Bone marrow aspirate smear.
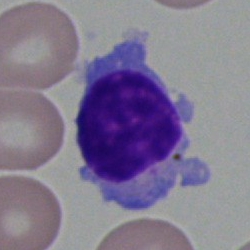
A lymphocyte.